Bone marrow smear: 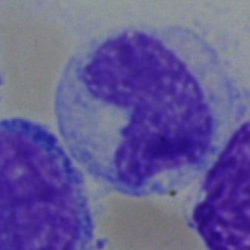Q: Which cell type is shown here?
A: A monocyte.